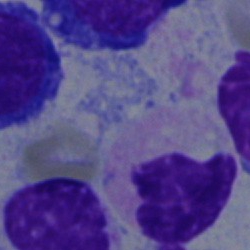 Specimen: bone marrow aspirate smear.
Morphological class: neutrophil (segmented).
Lineage: myeloid.